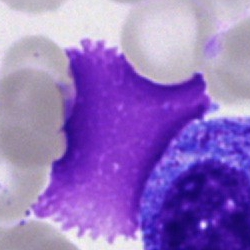
Q: What is shown here?
A: This is an artifact.